40× objective, oil immersion · bone marrow aspirate smear.
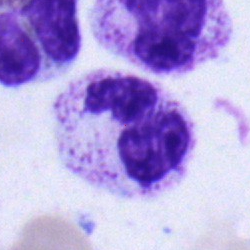
A segmented neutrophil.